Bone marrow aspirate smear
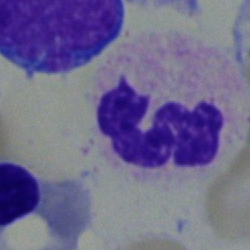 Neutrophil (segmented).